Cropped around one cell. Romanowsky stain. Peripheral blood smear:
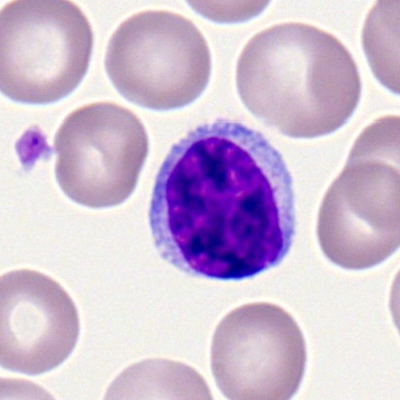
This is a lymphocyte.